250×250. Bone marrow smear: 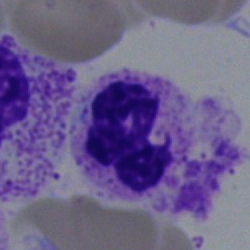 Specimen: bone marrow aspirate smear.
Cell: neutrophil (segmented).
Lineage: myeloid.